Field centered on one cell; bone marrow smear.
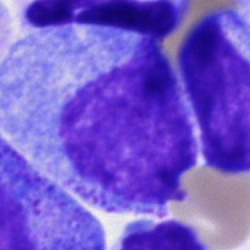 The cell shown is a progranulocyte.